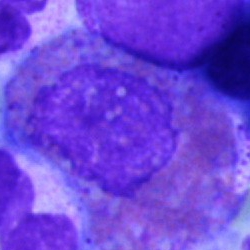
Specimen: bone marrow smear.
Cell: eosinophil.
Lineage: myeloid.